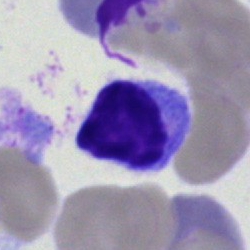
Q: Which cell type is shown here?
A: This is a lymphocyte.